Bone marrow aspirate smear — 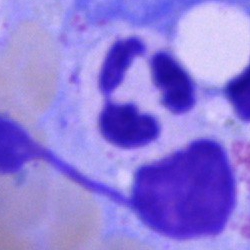 Morphological class: neutrophil (segmented).